Bone marrow aspirate smear · brightfield microscopy, 40× oil immersion · cropped around one cell: 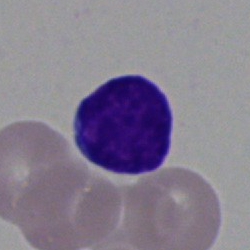Cell: blast cell.